Bone marrow aspirate smear. May-Grünwald-Giemsa/Pappenheim stain — 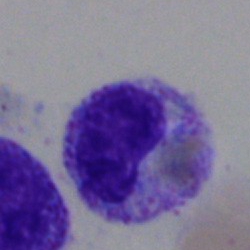 Specimen: bone marrow smear.
Classification: metamyelocyte.
Lineage: myeloid.